May-Grünwald-Giemsa-stained; peripheral blood smear — 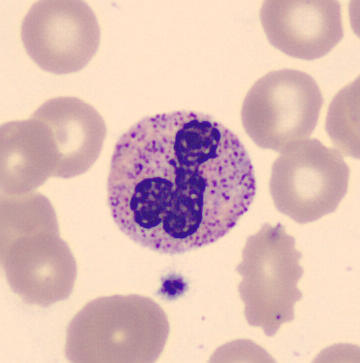Identified as a segmented neutrophil.